Bone marrow smear — 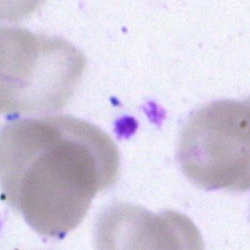 Cell at the center identified as an artifact.